Brightfield microscopy, 40× oil immersion. Bone marrow aspirate smear.
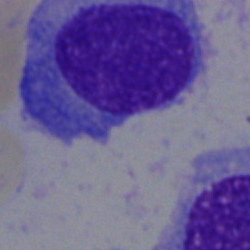

Morphological class — plasma cell.